Bone marrow aspirate smear — 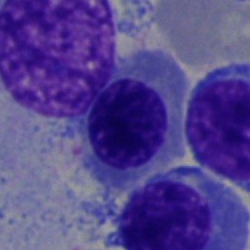Q: What is the morphological classification of this cell?
A: Nucleated red cell.